Bone marrow smear. Field centered on one cell.
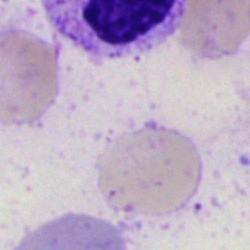
Morphological class = artefact.